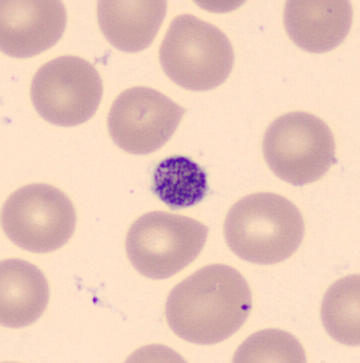
Q: What is this?
A: This is a platelet. Image: Image size 360×363. Peripheral blood film.